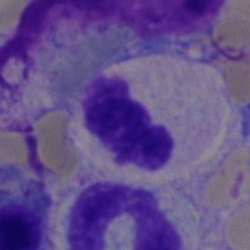 Cell type: polymorphonuclear neutrophil.